Bone marrow smear:
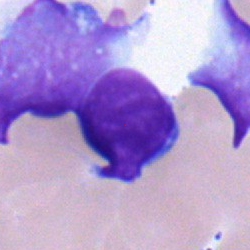 The cell shown is a lymphocyte.